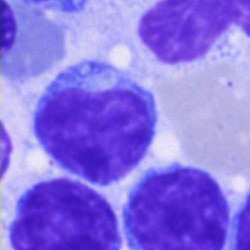
Morphology consistent with a lymphocyte.